Bone marrow smear:
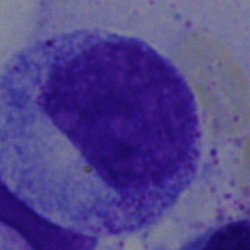 A progranulocyte.